Pappenheim-stained. Bone marrow aspirate smear.
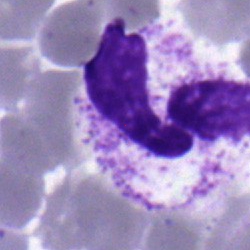 Specimen: bone marrow aspirate smear.
Morphological class: neutrophil (segmented).
Lineage: myeloid.